Bone marrow aspirate smear; image size 250×250.
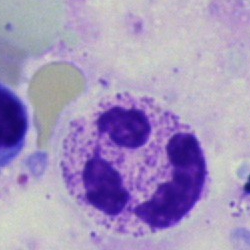

Polymorphonuclear neutrophil.